Bone marrow smear
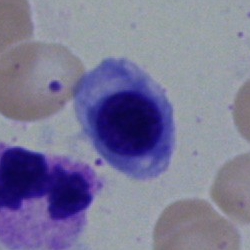

The cell shown is a normoblast.